May-Grünwald-Giemsa stain; bone marrow smear — 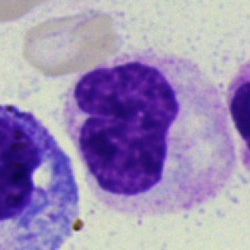
Cell: band neutrophil.